Bone marrow aspirate smear.
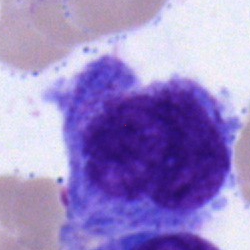Morphology consistent with a blast.